Bone marrow aspirate smear:
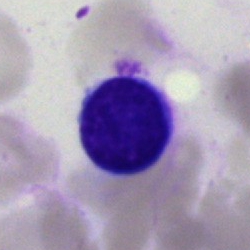
Cell: lymphocyte.